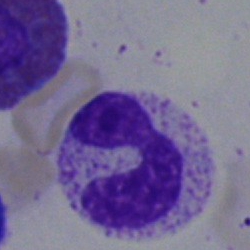

This is a segmented neutrophil.